Bone marrow smear. May-Grünwald-Giemsa stain
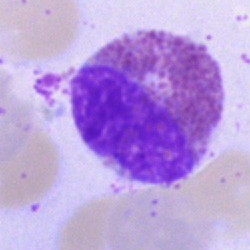

Morphology consistent with an eosinophil.